Pappenheim-stained; cell of interest centered in the field; bone marrow smear.
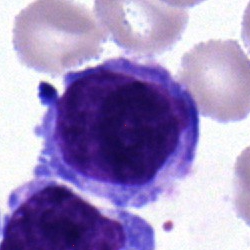This is a lymphocyte.